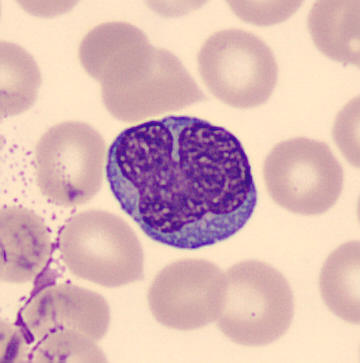

A monocyte on a peripheral blood smear.